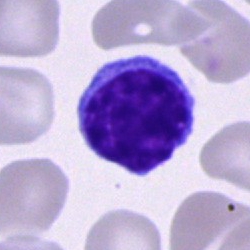
Q: Which cell type is shown here?
A: Lymphocyte.